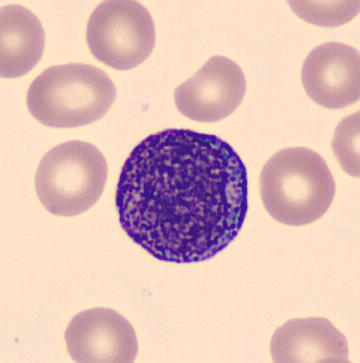 Q: Which cell type is shown here?
A: Progranulocyte.

Preparation: Peripheral blood smear.